Cropped around one cell; bone marrow aspirate smear: 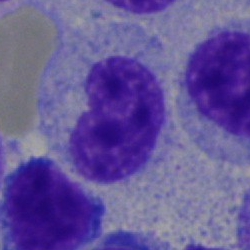 Morphology consistent with a band-form neutrophil.